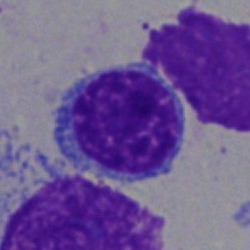Cell — lymphocyte.